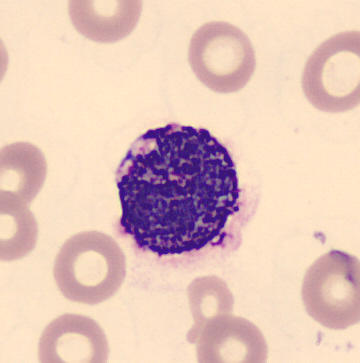
Morphology → basophil.